250 by 250 pixels. Bone marrow aspirate smear
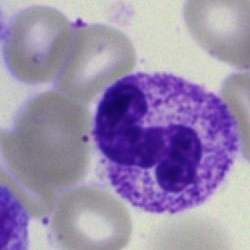Showing a segmented neutrophil.